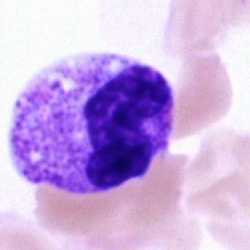

Morphology → band neutrophil.